Bone marrow smear
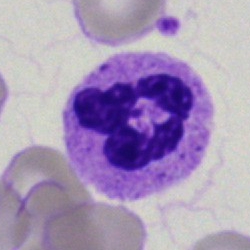

The cell type is neutrophil (segmented).